May-Grünwald-Giemsa stain; bone marrow aspirate smear
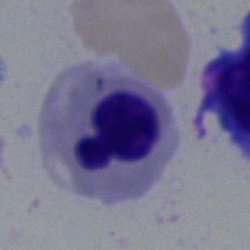

Classification — nucleated red blood cell.